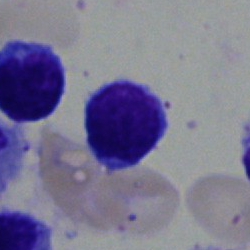

Morphology consistent with a lymphocyte.